Bone marrow aspirate smear. 250 by 250 pixels: 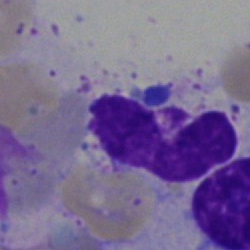

The morphological class is artifact.